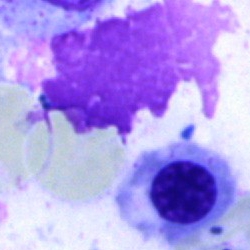

Morphology — nucleated red cell.